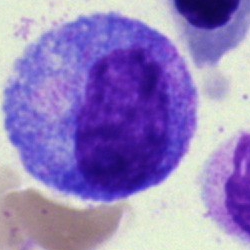Specimen: bone marrow smear.
Cell: promyelocyte.
Lineage: myeloid.